Bone marrow aspirate smear — 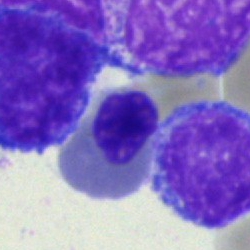

Morphology — erythroblast.